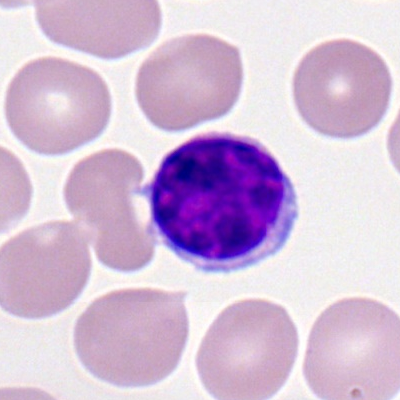
Single-cell crop from a peripheral blood smear: typical lymphocyte.